Single-cell crop. Bone marrow smear:
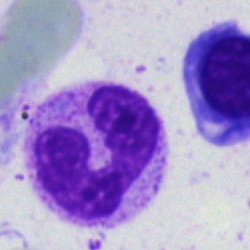
Stab cell.